Bone marrow aspirate smear — 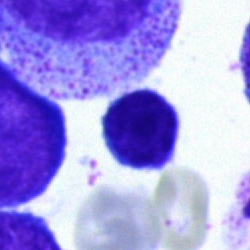 A lymphocyte.